250×250 px. Cell of interest centered in the field. Bone marrow aspirate smear
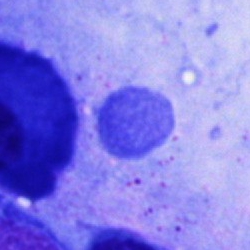

Q: What is shown here?
A: It is an artefact.